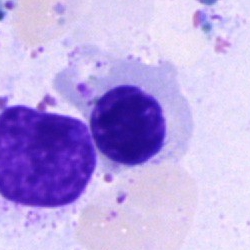
Single-cell crop from a bone marrow smear: erythroblast.